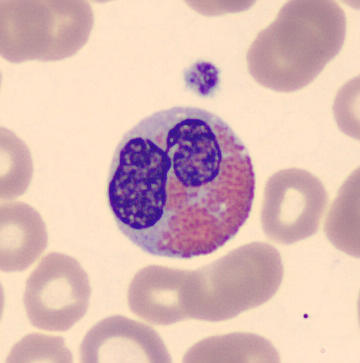 Acquisition: May-Grünwald-Giemsa-stained · peripheral blood smear.
Classification — eosinophil.